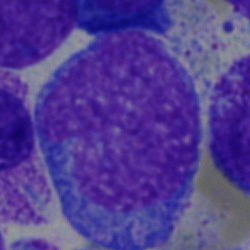
Cell = blast.